Peripheral blood film
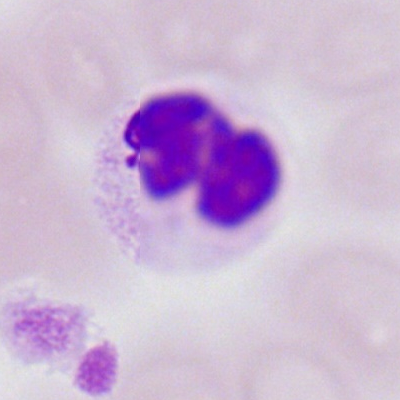 Morphology consistent with a neutrophil (segmented).